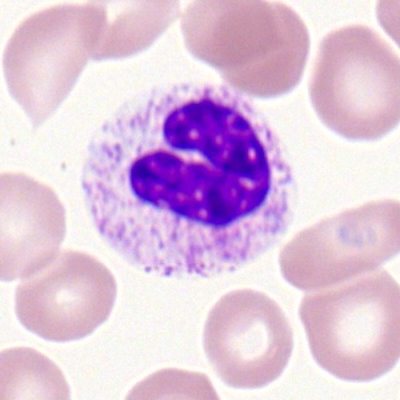

Peripheral blood smear showing a band-form neutrophil.